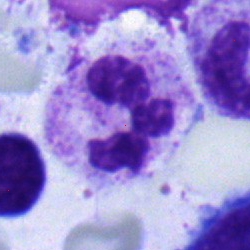

The cell shown is a polymorphonuclear neutrophil.